Bone marrow aspirate smear. Single-cell crop — 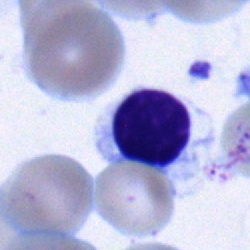

Normoblast.